Bone marrow aspirate smear: 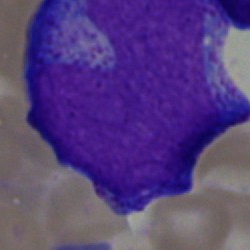

Q: What is the morphological classification of this cell?
A: It is a promyelocyte.